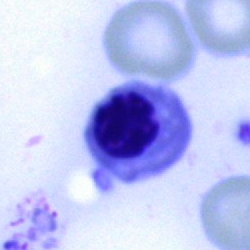

A nucleated red cell on a bone marrow smear.